Bone marrow aspirate smear
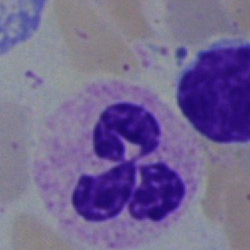 The cell shown is a polymorphonuclear neutrophil.